Bone marrow smear
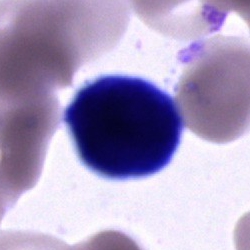 Unidentifiable cell.